Bone marrow smear; brightfield, 40× oil-immersion objective; Pappenheim-stained.
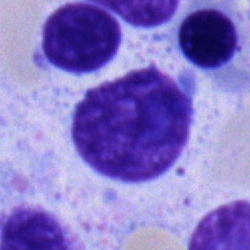

Cell type — lymphocyte.